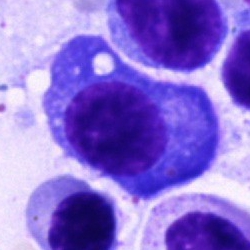

Q: What is shown here?
A: A plasmacyte.